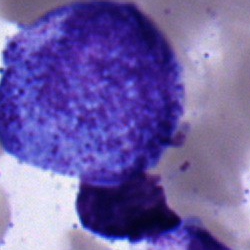
Q: Identify the cell.
A: Promyelocyte.